Bone marrow smear.
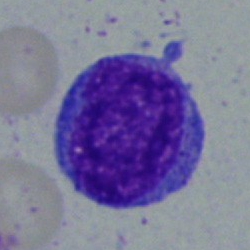
Cell type = blast cell.